Bone marrow smear. 250 by 250 pixels: 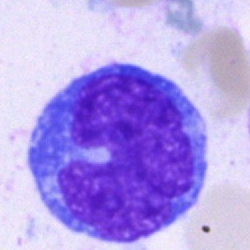 Cell type = monocyte.